Bone marrow aspirate smear: 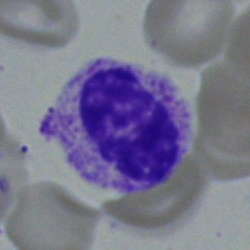
Morphology consistent with a metamyelocyte.